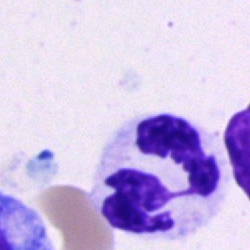 Morphology → polymorphonuclear neutrophil.